400×400; peripheral blood smear:
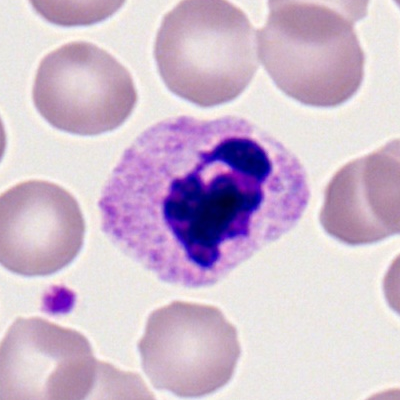

The morphological class is neutrophil (segmented).